Bone marrow aspirate smear.
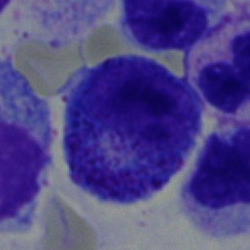

Progranulocyte.